Bone marrow smear.
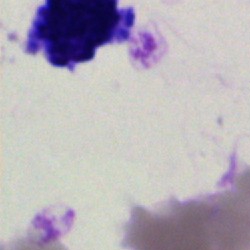
Classification = artefact.